Bone marrow smear: 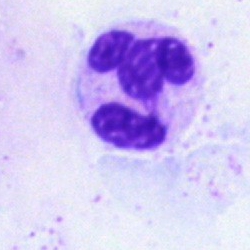Polymorphonuclear neutrophil.